Bone marrow aspirate smear; cell of interest centered in the field.
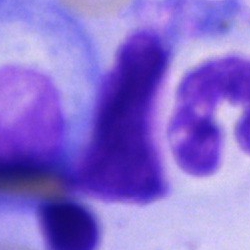

Morphological class — unidentifiable cell.